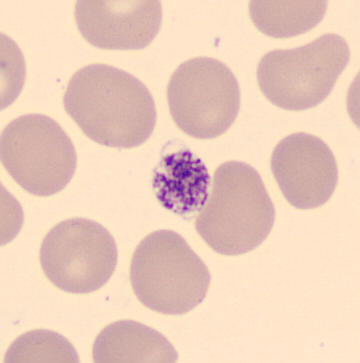

Acquisition: 360×363 px; MGG stain; peripheral blood smear. {"cell_type": "platelet"}